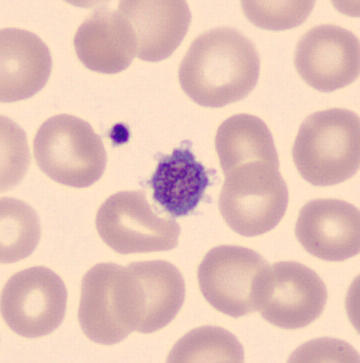 Impression → platelet.